Bone marrow smear
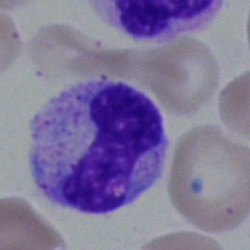

Showing a neutrophil (band).